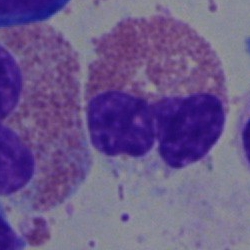 Cell type: eosinophilic granulocyte.